Field centered on one cell; bone marrow smear: 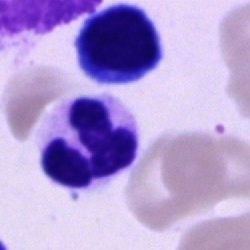 Q: What cell is this?
A: A polymorphonuclear neutrophil.